May-Grünwald-Giemsa stain. Bone marrow smear. 40× oil immersion.
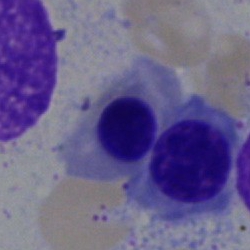Classification = nucleated red blood cell.